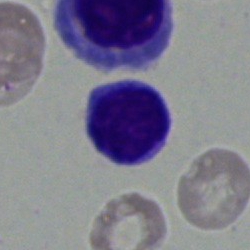Specimen: bone marrow aspirate smear.
Classification: lymphocyte.